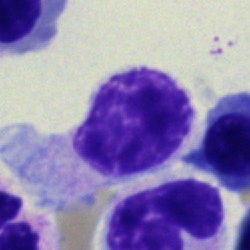
Cell at the center identified as an artefact.